May-Grünwald-Giemsa/Pappenheim stain; bone marrow aspirate smear; single-cell crop: 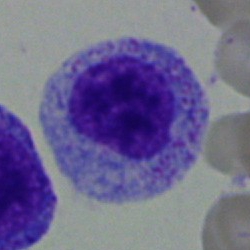
Impression — myelocyte.